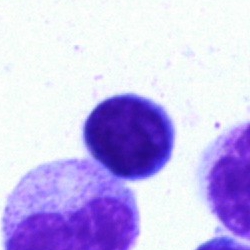

Q: What cell is this?
A: It is a lymphocyte.